Peripheral blood smear:
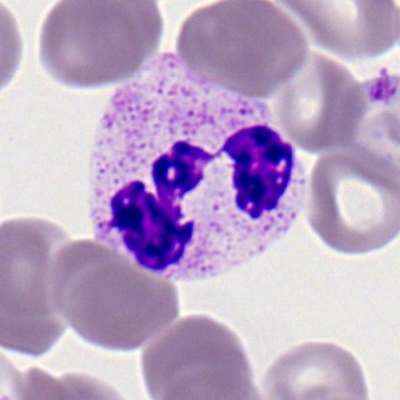

{"cell_type": "neutrophil (segmented)", "lineage": "myeloid"}